Peripheral blood smear — 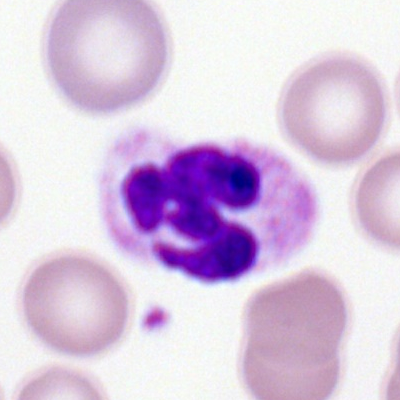Morphology → segmented neutrophil.